Peripheral blood smear — 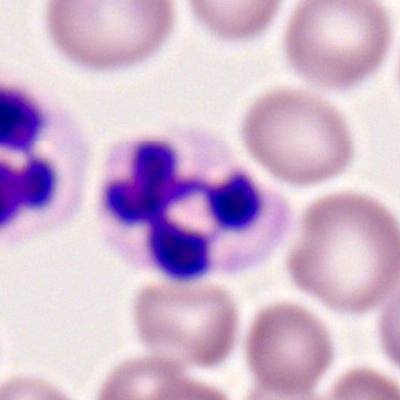 Morphology consistent with a segmented neutrophil.